Bone marrow aspirate smear.
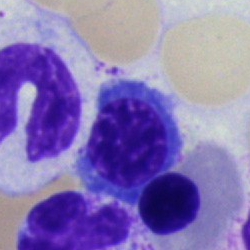Morphological class = normoblast.